Bone marrow smear; single-cell crop; May-Grünwald-Giemsa stain:
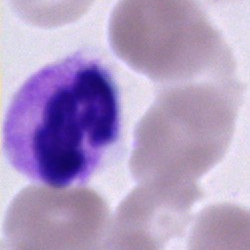Morphological class — polymorphonuclear neutrophil.